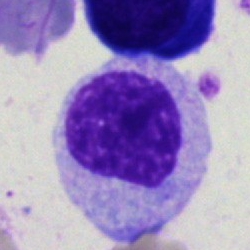

Single-cell crop from a bone marrow smear: myelocyte.